Bone marrow aspirate smear; May-Grünwald-Giemsa stain: 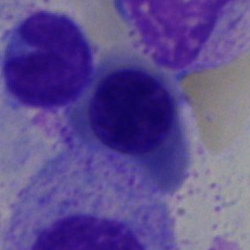Morphology consistent with an erythroblast.